Bone marrow smear
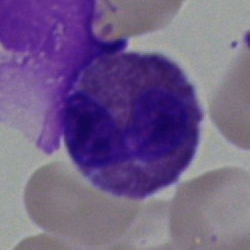

Impression → eosinophil.